Bone marrow smear. 250 by 250 pixels.
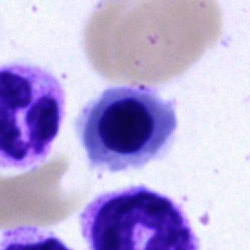

Classification — normoblast.